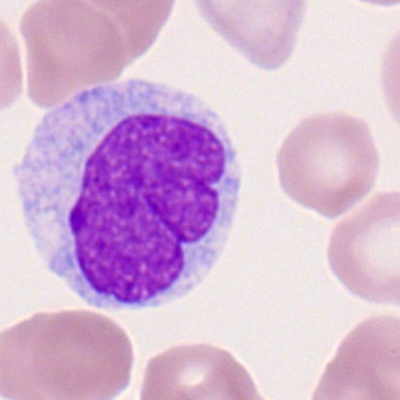
Morphology → monocyte.